Bone marrow smear:
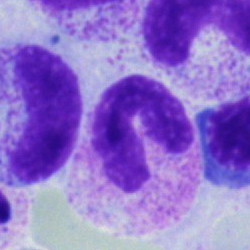
The cell type is neutrophil (band).